Bone marrow smear: 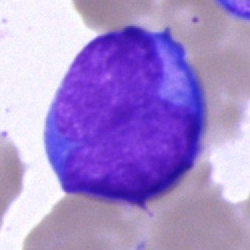 Q: What is the morphological classification of this cell?
A: Blast.